Bone marrow smear.
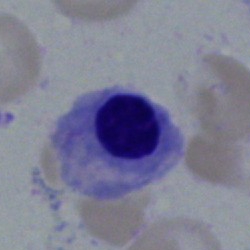 Morphology → nucleated red cell.